Bone marrow aspirate smear. Cropped around one cell:
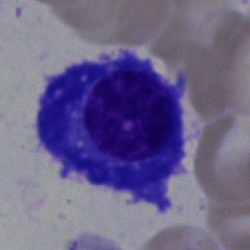 Cell type = plasma cell.